CellaVision DM96 · peripheral blood smear
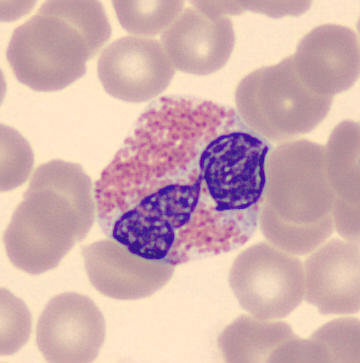

The classification is eosinophil.